Bone marrow aspirate smear:
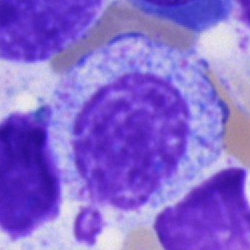
Morphology → progranulocyte.